Bone marrow smear · cell of interest centered in the field
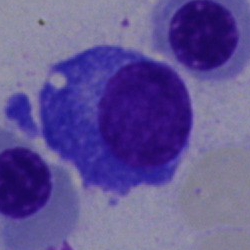
{"cell_type": "plasmacyte", "lineage": "lymphoid"}